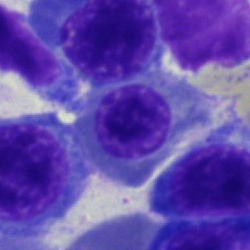
Cell type: nucleated red cell.